Bone marrow aspirate smear:
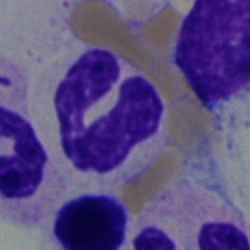
The classification is band neutrophil.